40× objective, oil immersion · bone marrow smear:
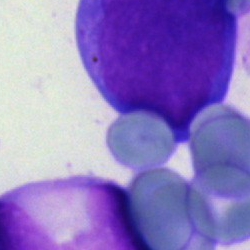
{"cell_type": "blast"}